250 by 250 pixels. 40× objective, oil immersion. Bone marrow aspirate smear:
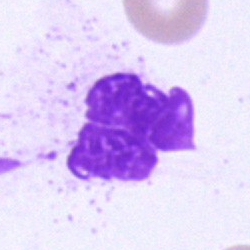

Classification: artifact.